Bone marrow aspirate smear. Single-cell crop.
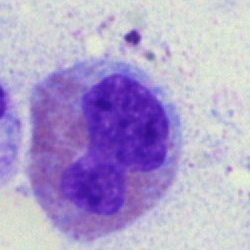Morphology consistent with an eosinophilic granulocyte.